Bone marrow aspirate smear:
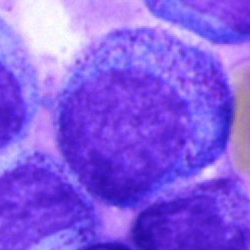
A progranulocyte.